Pappenheim-stained; cell of interest centered in the field; bone marrow aspirate smear — 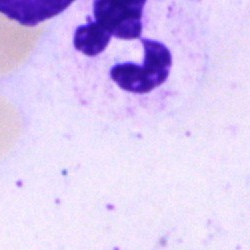The classification is segmented neutrophil.